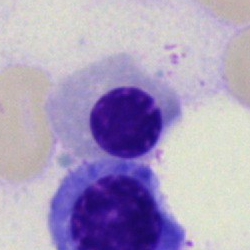

A nucleated red cell on a bone marrow smear.